Bone marrow aspirate smear
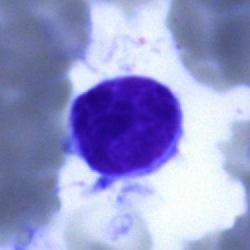

Classification = lymphocyte.